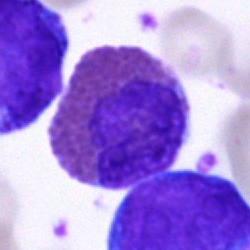 Specimen: bone marrow smear.
Morphological class: eosinophil.
Lineage: myeloid.